Bone marrow aspirate smear.
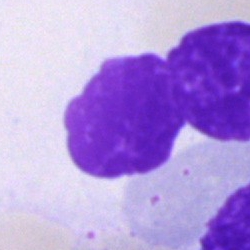 Q: What is shown here?
A: It is an artifact.